Bone marrow aspirate smear:
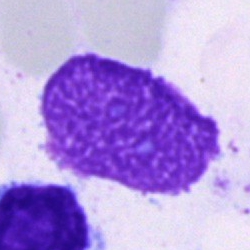 Classification = artifact.